Bone marrow smear; cell of interest centered in the field
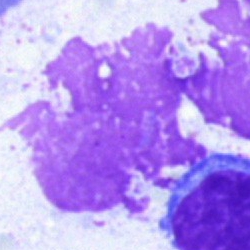

This is an artefact.